Bone marrow smear. MGG-stained
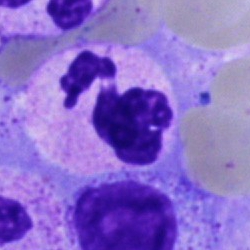

The morphological class is neutrophil (segmented).